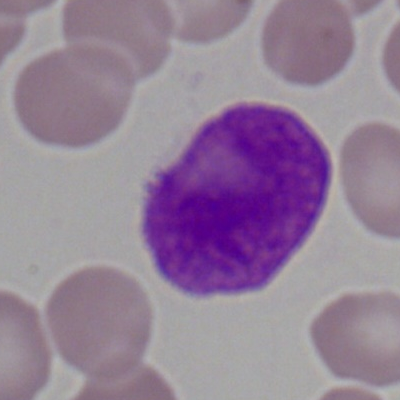
Single-cell crop from a peripheral blood smear: smudge cell.